Cropped around one cell · 40× objective, oil immersion · bone marrow smear:
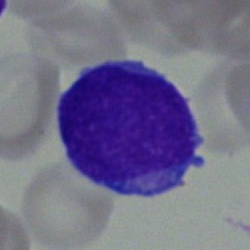

Morphology consistent with a blast.